Bone marrow aspirate smear.
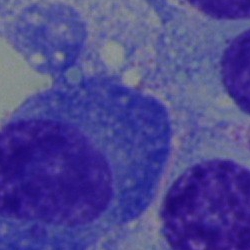
A plasma cell.